Bone marrow aspirate smear; single-cell crop.
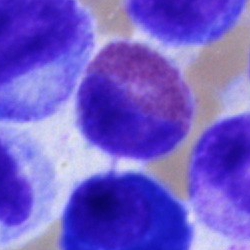
Eosinophilic granulocyte.